Bone marrow smear · 250×250 px:
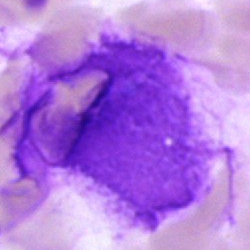
Morphology — artifact.